250×250 · bone marrow smear — 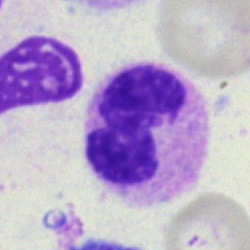

Morphology — polymorphonuclear neutrophil.